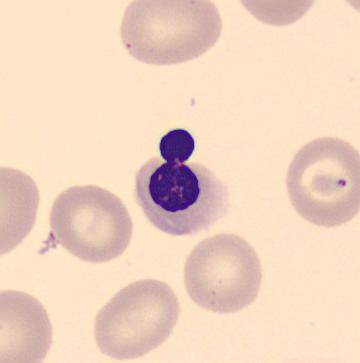Q: Which cell type is shown here?
A: This is a normoblast.